Single-cell crop. Peripheral blood film. Romanowsky-stained:
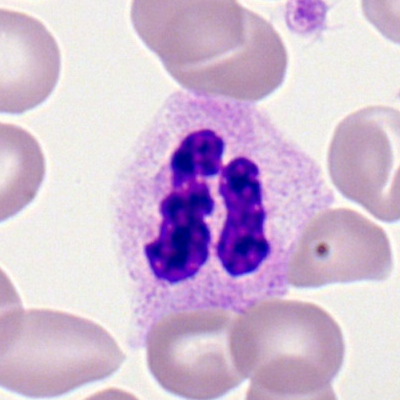
The cell shown is a neutrophil (segmented).